Peripheral blood film; Romanowsky stain; 400×400 px:
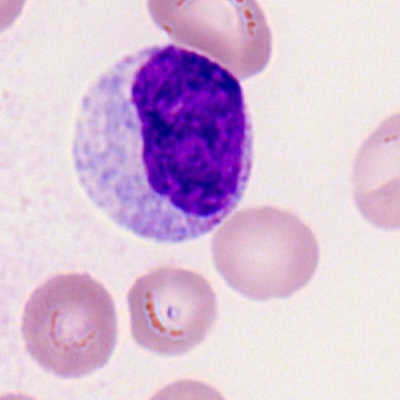

Cell at the center identified as a metamyelocyte.